Bone marrow smear — 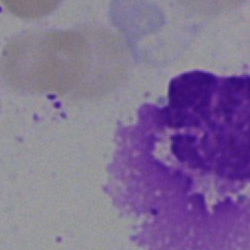

Classification: artefact.